Bone marrow aspirate smear — 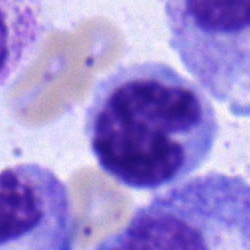 This is a monocyte.